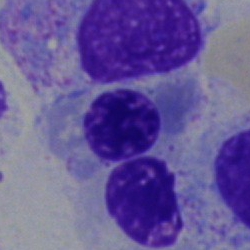Morphology consistent with a normoblast.